Bone marrow smear · cell of interest centered in the field:
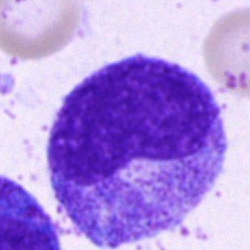
Q: What type of cell is this?
A: A progranulocyte.